Bone marrow smear: 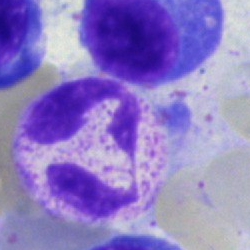 A neutrophil (segmented).